Bone marrow smear — 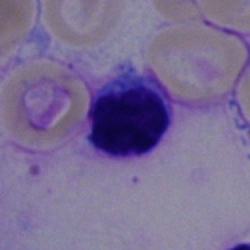
Cell at the center identified as a lymphocyte.